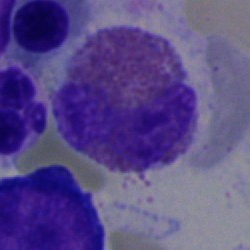
An eosinophilic granulocyte.